Peripheral blood smear. Romanowsky stain:
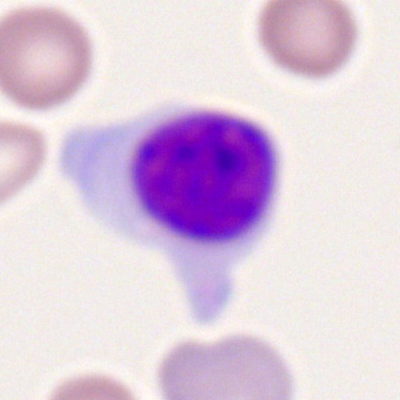

Q: What is the morphological classification of this cell?
A: This is a typical lymphocyte.